Bone marrow smear · 250×250 · MGG-stained.
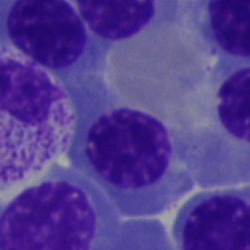

Cell — nucleated red cell.